Bone marrow aspirate smear · May-Grünwald-Giemsa/Pappenheim stain
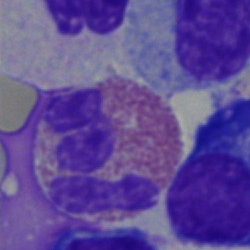
Morphology → eosinophilic granulocyte.